Bone marrow aspirate smear · May-Grünwald-Giemsa stain
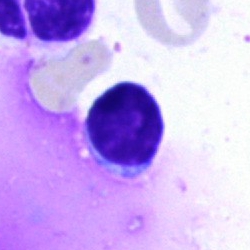
Showing a lymphocyte.